Bone marrow aspirate smear; image size 250×250; May-Grünwald-Giemsa stain:
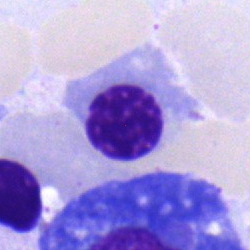Cell type = nucleated red cell.